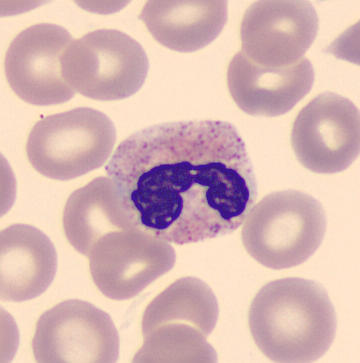

Image: Peripheral blood film.

Impression → neutrophil (segmented).